Bone marrow aspirate smear · field centered on one cell
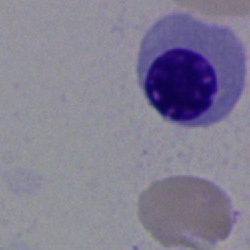

The cell is nucleated red cell.